Romanowsky-stained. Brightfield, 100× oil-immersion objective. Peripheral blood film.
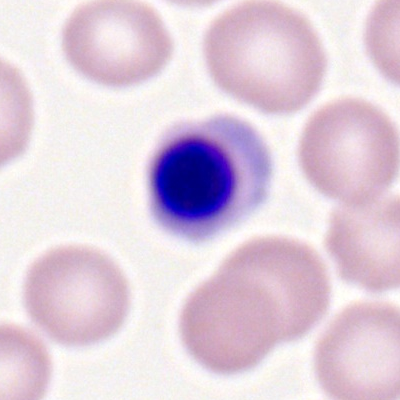
Showing a nucleated red blood cell.